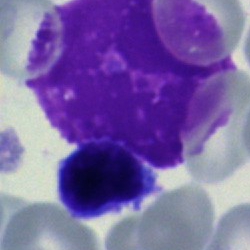 Unidentifiable cell.